Bone marrow aspirate smear.
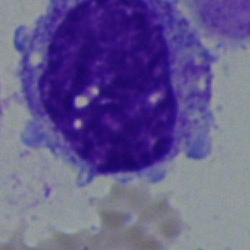

Cell = monocyte.